Image size 250×250 · bone marrow aspirate smear:
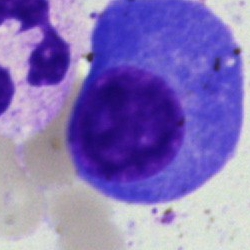

Morphology consistent with a plasma cell.